Bone marrow smear · 250×250 px:
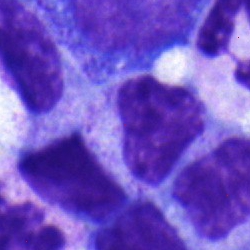
Cell at the center identified as a myelocyte.